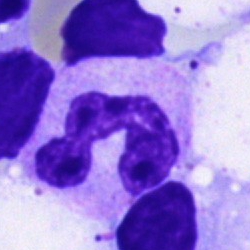

Specimen: bone marrow aspirate smear.
Classification: segmented neutrophil.